Bone marrow smear.
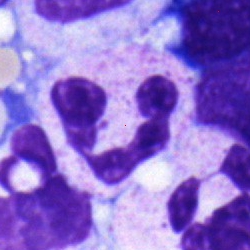 Classification = polymorphonuclear neutrophil.